Bone marrow aspirate smear.
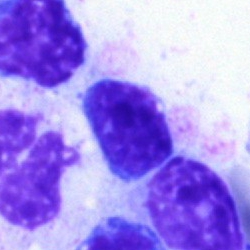

Q: What type of cell is this?
A: This is a lymphocyte.